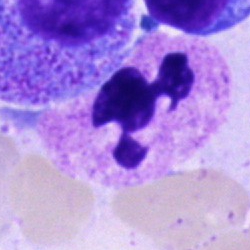
The classification is polymorphonuclear neutrophil.